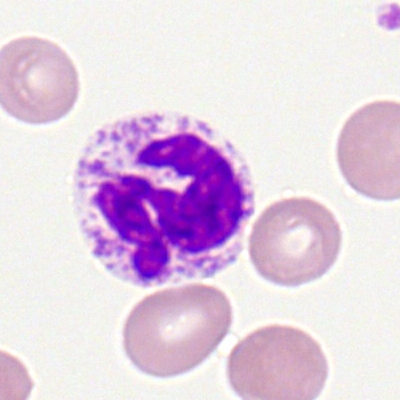

Morphological class — segmented neutrophil.